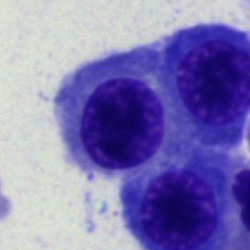
Cell type: nucleated red blood cell.